Bone marrow smear. 40× objective, oil immersion — 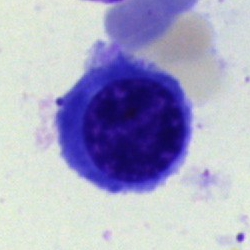

Morphological class — nucleated red cell.